Bone marrow smear.
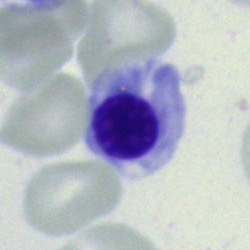 Cell at the center identified as a normoblast.